Bone marrow smear · Pappenheim-stained — 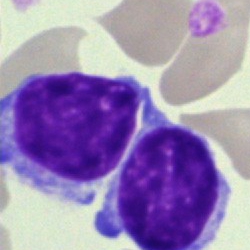
Cell — lymphocyte.